250×250 px · bone marrow aspirate smear
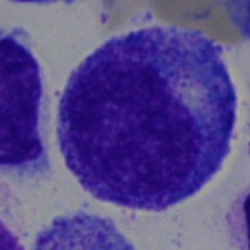

Cell — promyelocyte.